Bone marrow aspirate smear
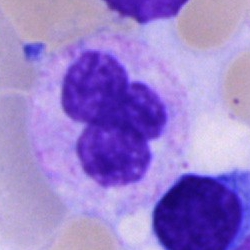 Impression → polymorphonuclear neutrophil.